Bone marrow smear — 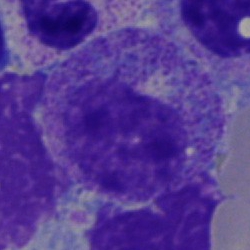
Morphological class — myelocyte.